Bone marrow smear; May-Grünwald-Giemsa stain
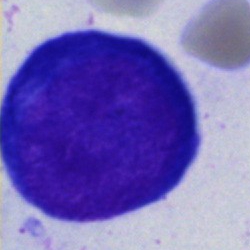 The morphological class is proerythroblast.